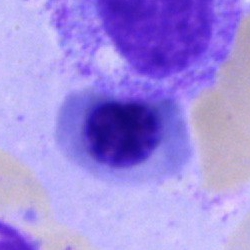

Cell = nucleated red cell.